Bone marrow aspirate smear:
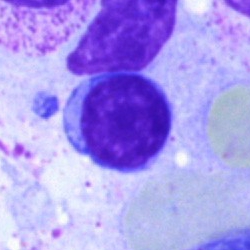

Cell type — lymphocyte.